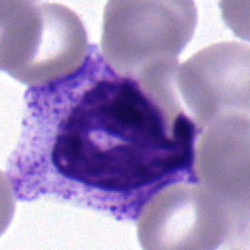 Stab cell.